Bone marrow smear: 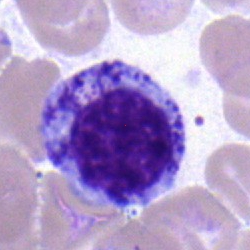

Myelocyte.